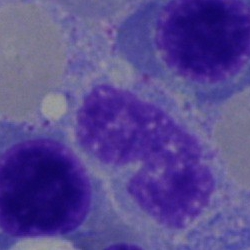
Morphological class = band neutrophil.